Bone marrow smear · MGG-stained — 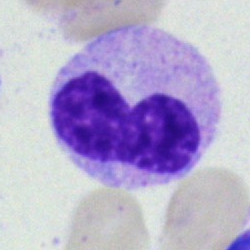 Classification: neutrophil (band).